Bone marrow aspirate smear; brightfield, 40× oil-immersion objective — 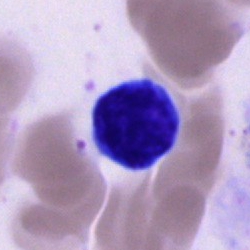
This is a lymphocyte.